Bone marrow smear.
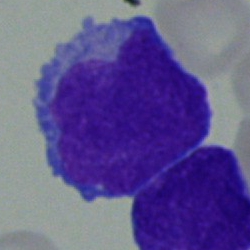 Cell at the center identified as a blast.